Bone marrow smear. MGG-stained.
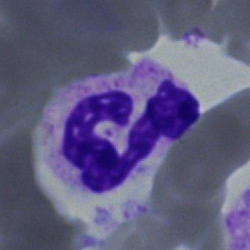 Cell — polymorphonuclear neutrophil.